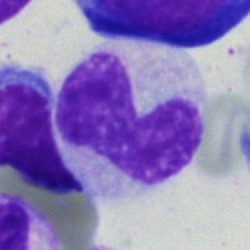 Band neutrophil.